Bone marrow smear.
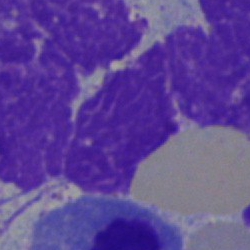Q: What is shown here?
A: It is an artifact.